Bone marrow aspirate smear · May-Grünwald-Giemsa stain — 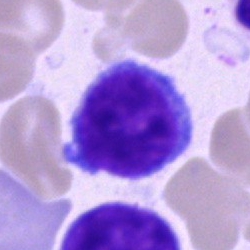The cell shown is a lymphocyte.